Bone marrow smear · cell of interest centered in the field: 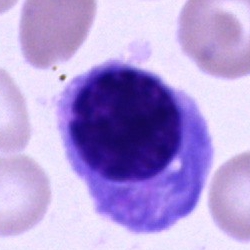 Showing a nucleated red cell.